May Grünwald-Giemsa stain · automated cell imaging (CellaVision DM96) · peripheral blood smear
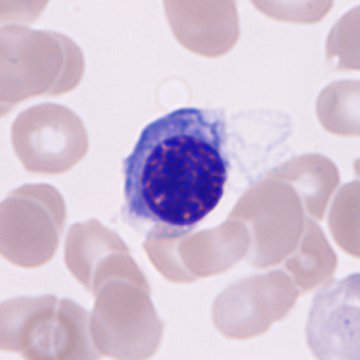

The cell is erythroblast.